Field centered on one cell · May-Grünwald-Giemsa/Pappenheim stain · bone marrow smear: 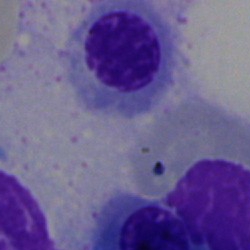

Specimen: bone marrow aspirate smear.
Cell type: erythroblast.
Lineage: erythroid.